Bone marrow smear:
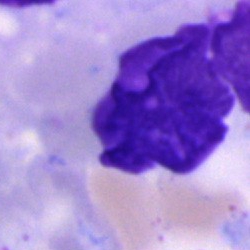

Classification — artefact.